250×250 · bone marrow aspirate smear · brightfield, 40× oil-immersion objective
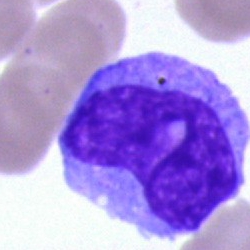
Q: What is shown here?
A: This is a monocyte.